Bone marrow aspirate smear: 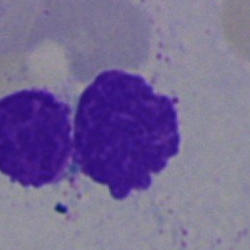Q: What is shown here?
A: An artifact.